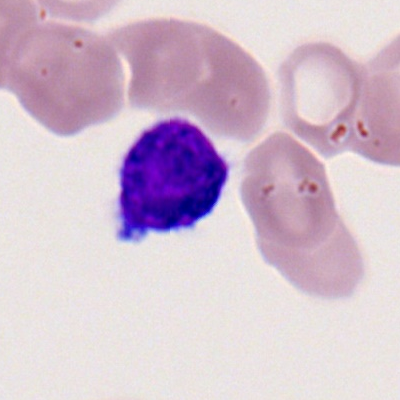Morphology — typical lymphocyte.